Bone marrow aspirate smear. May-Grünwald-Giemsa stain: 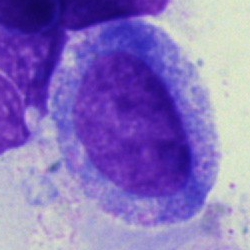 Classification — progranulocyte.